Peripheral blood film
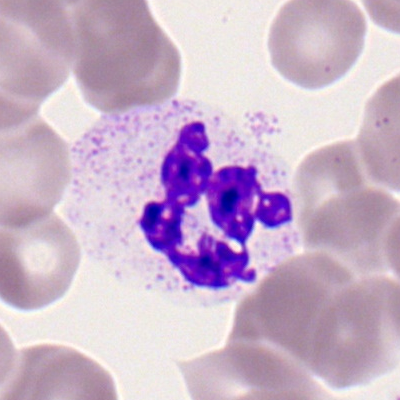 Q: What is shown here?
A: A segmented neutrophil.